Bone marrow smear. Cell of interest centered in the field:
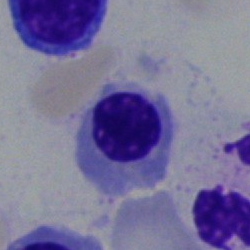 Showing a normoblast.